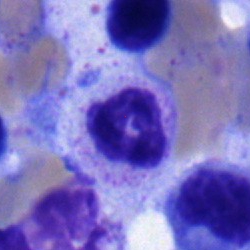 Q: What type of cell is this?
A: It is a polymorphonuclear neutrophil.